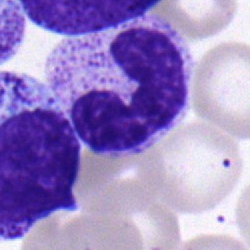 Impression — band-form neutrophil.